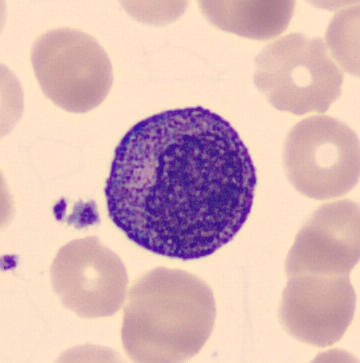
A progranulocyte. Acquisition: Peripheral blood film.